Pappenheim-stained · bone marrow aspirate smear
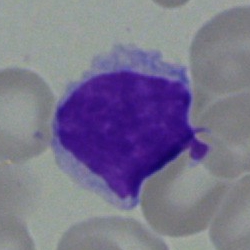 Cell at the center identified as a lymphocyte.